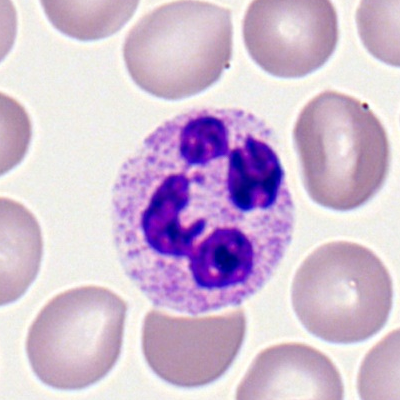

A segmented neutrophil.